Bone marrow smear · Pappenheim-stained:
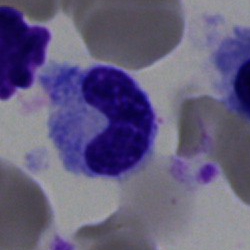 Cell type — band-form neutrophil.